May-Grünwald-Giemsa/Pappenheim stain. Bone marrow smear
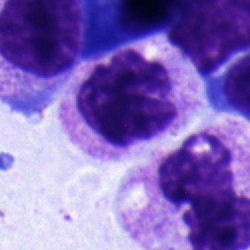 Classification — neutrophil (band).